Bone marrow smear — 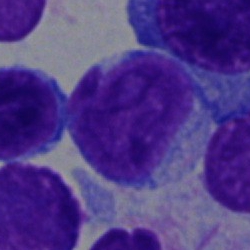 The cell shown is a blast.